Bone marrow aspirate smear — 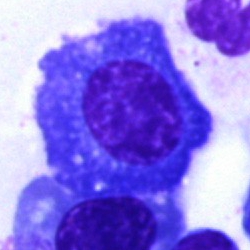

The cell shown is a plasmacyte.